Brightfield, 40× oil-immersion objective; bone marrow smear:
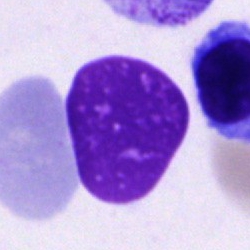 {"cell_type": "artefact"}